Brightfield microscopy, 40× oil immersion; bone marrow aspirate smear: 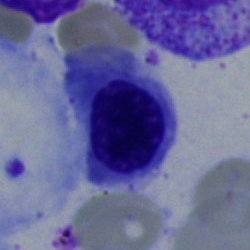{"cell_type": "nucleated red cell"}